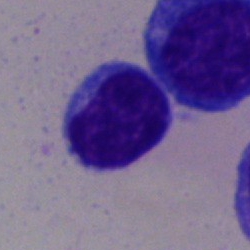
Cell type = lymphocyte.